Bone marrow aspirate smear; image size 250×250:
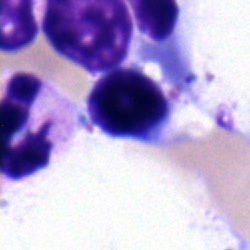

Q: What is shown here?
A: A segmented neutrophil.